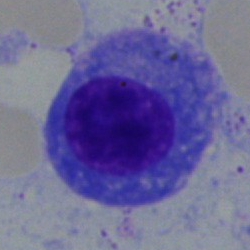
Q: What is the morphological classification of this cell?
A: It is a plasmacyte.